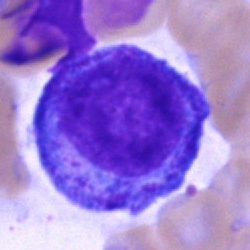

Cell: promyelocyte.